Bone marrow aspirate smear:
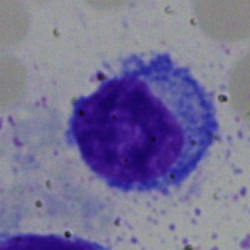
A lymphocyte.